Bone marrow smear
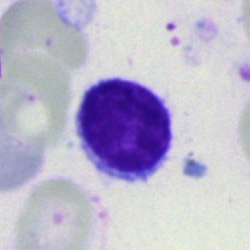

Classification = lymphocyte.